Bone marrow aspirate smear:
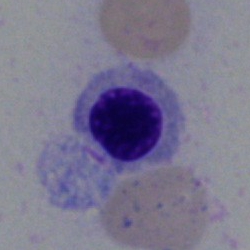{"cell_type": "normoblast", "lineage": "erythroid"}